Bone marrow aspirate smear.
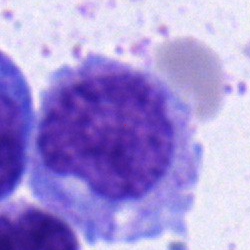 Morphological class = metamyelocyte.